Bone marrow aspirate smear:
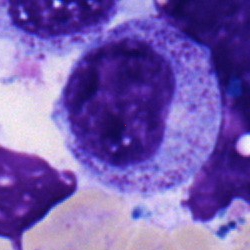

The cell shown is a progranulocyte.